Bone marrow smear. May-Grünwald-Giemsa/Pappenheim stain — 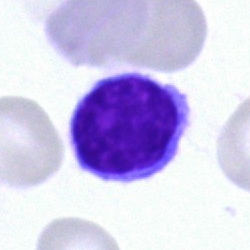
{"cell_type": "lymphocyte"}